Peripheral blood smear; Romanowsky-stained — 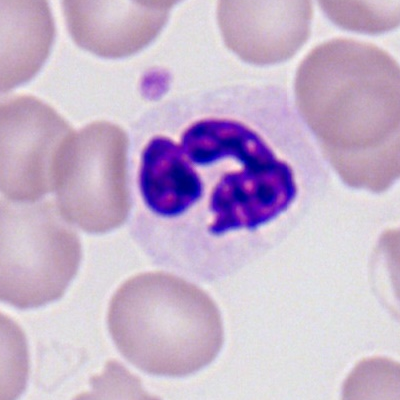 Specimen: peripheral blood smear.
Morphological class: neutrophil (segmented).
Lineage: myeloid.